Bone marrow aspirate smear — 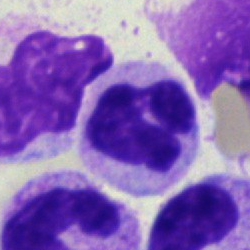
Morphology consistent with a neutrophil (segmented).